Bone marrow aspirate smear
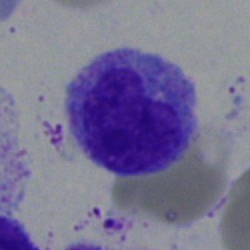

Cell type = metamyelocyte.